Cropped around one cell · bone marrow aspirate smear
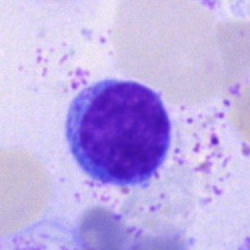

Impression — lymphocyte.